Bone marrow smear.
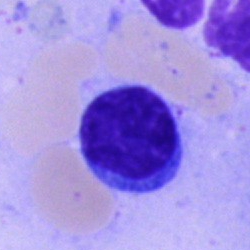
Q: Which cell type is shown here?
A: It is a lymphocyte.